Bone marrow smear — 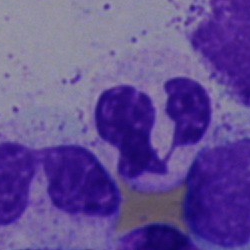

Morphology — polymorphonuclear neutrophil.